Brightfield, 40× oil-immersion objective. Bone marrow aspirate smear.
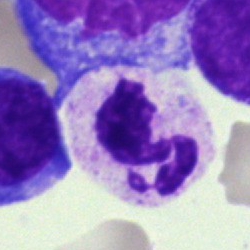
Cell at the center identified as a neutrophil (segmented).